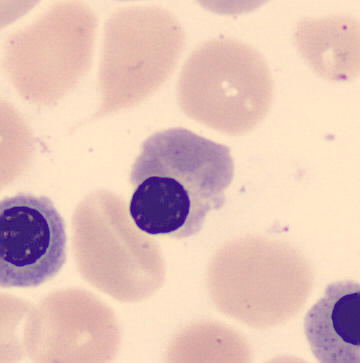Identified as an erythroblast.